Bone marrow aspirate smear. 250×250: 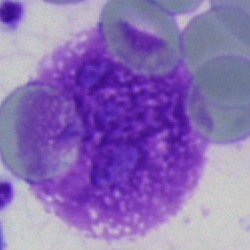

Impression → artefact.